Bone marrow aspirate smear
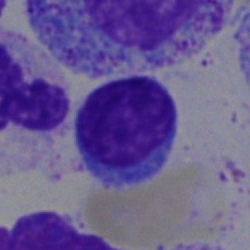

A lymphocyte.